250×250; bone marrow smear
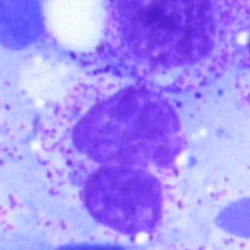
Cell = artifact.